40× objective, oil immersion. Bone marrow smear.
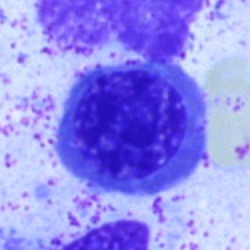
A normoblast.